Bone marrow smear · 250 by 250 pixels · single-cell crop:
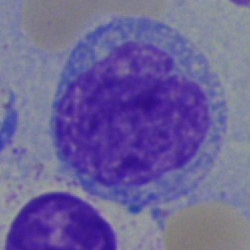Q: Identify the cell.
A: It is a blast cell.